Bone marrow aspirate smear. Cell of interest centered in the field. 40× oil immersion: 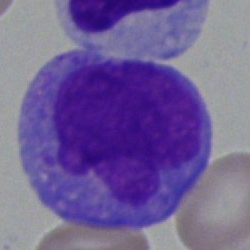
Monocyte.